Bone marrow smear.
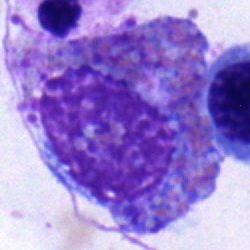The cell is eosinophilic granulocyte.